Bone marrow smear; 250×250; cell of interest centered in the field:
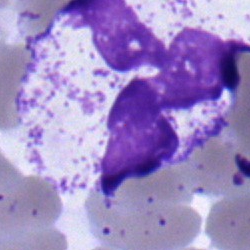

Impression → neutrophil (segmented).